Bone marrow aspirate smear: 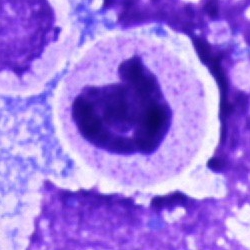
Impression — neutrophil (segmented).